Bone marrow aspirate smear:
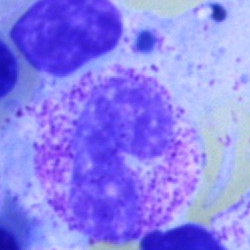

Specimen: bone marrow aspirate smear.
Morphological class: band-form neutrophil.